Bone marrow aspirate smear.
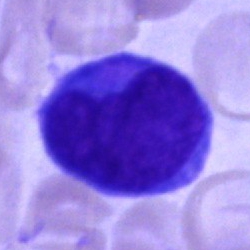

Morphological class: blast.